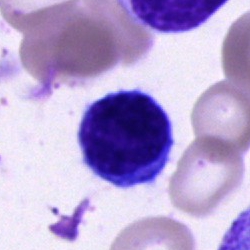
Q: What is the morphological classification of this cell?
A: This is a lymphocyte.